Cropped around one cell; bone marrow smear:
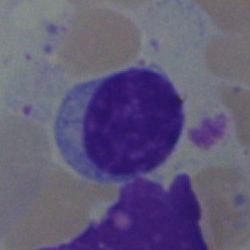 The cell is lymphocyte.